Peripheral blood film.
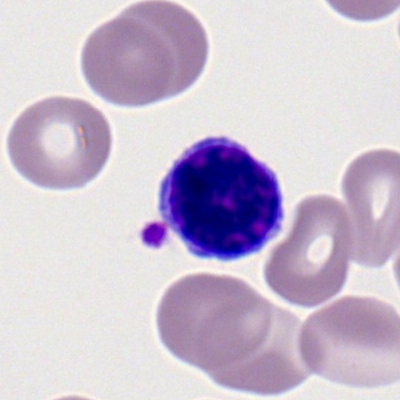
Impression — lymphocyte.